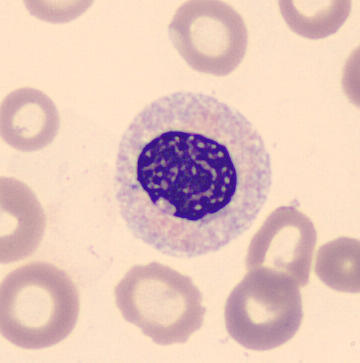
Cell at the center identified as a myelocyte. Preparation: Peripheral blood film; MGG-stained.